Brightfield, 40× oil-immersion objective · May-Grünwald-Giemsa/Pappenheim stain · bone marrow aspirate smear.
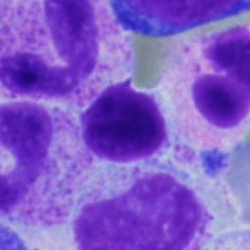 Classification — unidentifiable cell.